Single-cell crop. Bone marrow smear: 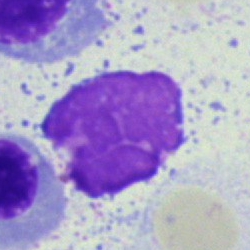
Cell type — artifact.